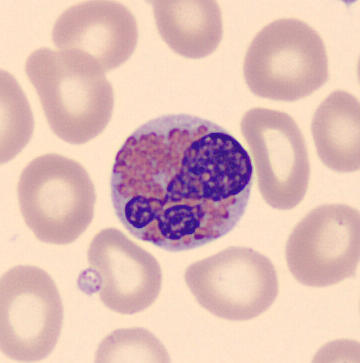

Cell at the center identified as an eosinophilic granulocyte.